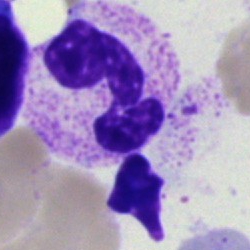

Single-cell crop from a bone marrow smear: segmented neutrophil.